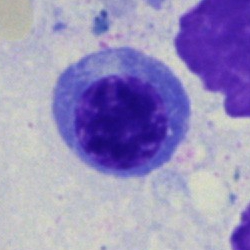Specimen: bone marrow smear.
Morphological class: nucleated red cell.